Bone marrow smear. Brightfield, 40× oil-immersion objective: 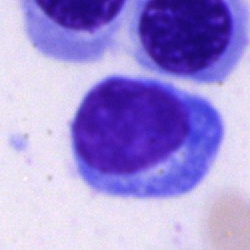
Morphology consistent with a plasmacyte.